Field centered on one cell. Pappenheim-stained. Bone marrow smear: 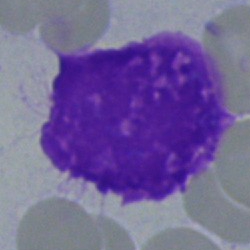Classification = artifact.